Peripheral blood film:
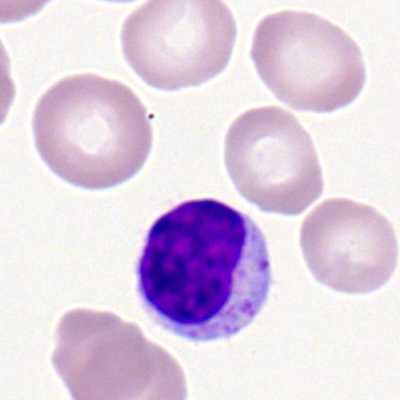Morphological class = typical lymphocyte.